250×250; bone marrow smear:
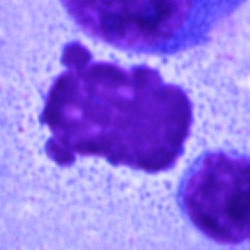 Artefact.